250×250 px · bone marrow smear.
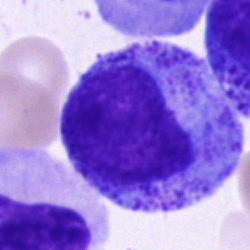

Q: Which cell type is shown here?
A: A progranulocyte.